Bone marrow aspirate smear; 250 by 250 pixels; Pappenheim-stained:
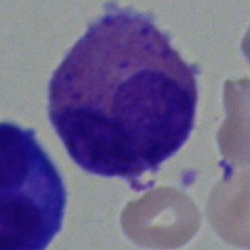

Q: What is shown here?
A: An abnormal eosinophil.